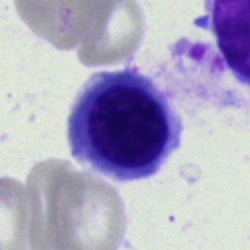

Morphology consistent with an erythroblast.